Romanowsky stain. Peripheral blood film. 400 by 400 pixels:
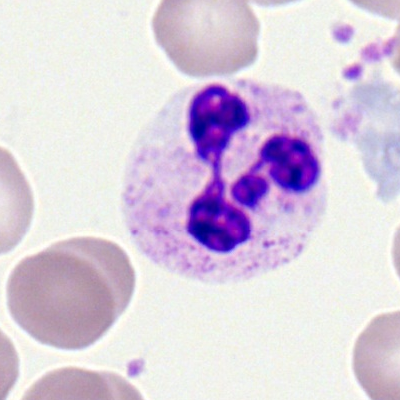This is a polymorphonuclear neutrophil.